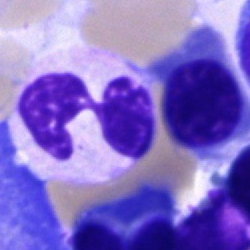Q: What is the morphological classification of this cell?
A: It is a neutrophil (segmented).